Image size 250×250. Bone marrow smear
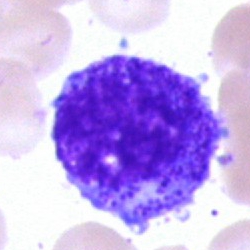 The cell shown is a promyelocyte.